Brightfield microscopy, 40× oil immersion. May-Grünwald-Giemsa stain. Bone marrow smear:
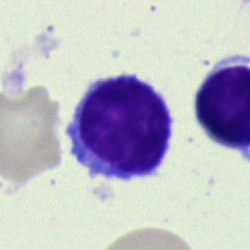Q: Which cell type is shown here?
A: It is a lymphocyte.